Bone marrow aspirate smear. 40× objective, oil immersion:
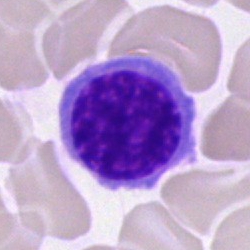
Q: What type of cell is this?
A: A nucleated red cell.